Bone marrow aspirate smear: 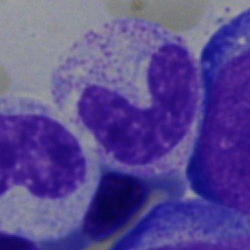Band neutrophil.